Pappenheim-stained. Bone marrow aspirate smear.
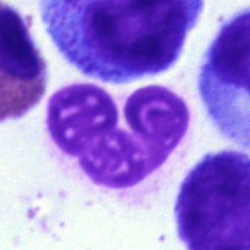
{"cell_type": "neutrophil (band)", "lineage": "myeloid"}